Cell of interest centered in the field · bone marrow smear — 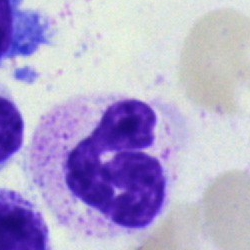

A segmented neutrophil.